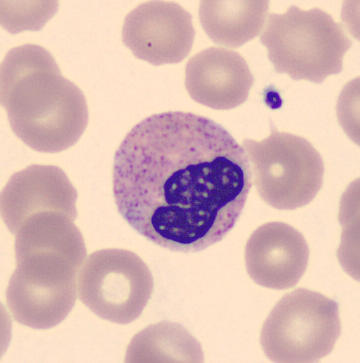
May-Grünwald-Giemsa-stained; peripheral blood film; cropped around one cell.

Morphological class: band neutrophil.